Bone marrow smear; 250×250
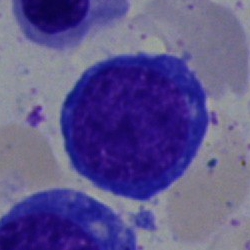

Showing a pronormoblast.